Bone marrow aspirate smear: 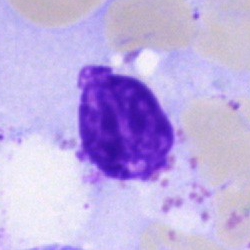 Specimen: bone marrow smear.
Morphological class: artifact.